Bone marrow aspirate smear:
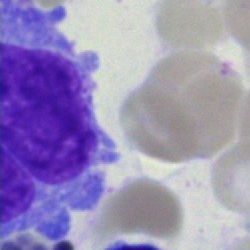Impression — blast.